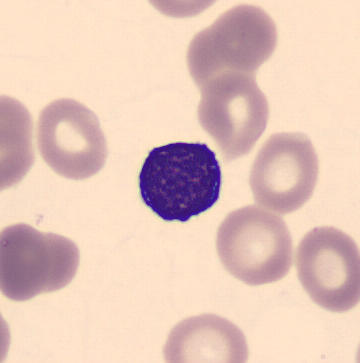

Classification: lymphocyte.

Peripheral blood smear; cell of interest centered in the field.